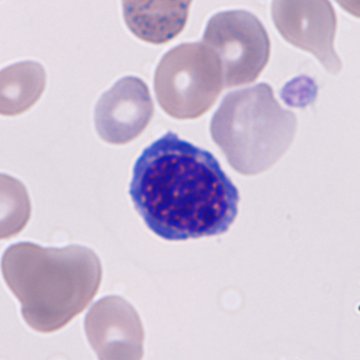Morphology consistent with a nucleated red cell.